Bone marrow smear · brightfield microscopy, 40× oil immersion — 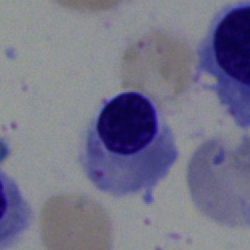The cell shown is a normoblast.